250×250 · bone marrow aspirate smear: 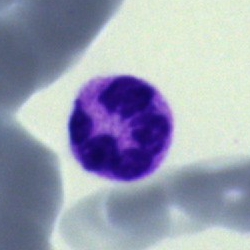Cell — polymorphonuclear neutrophil.